Bone marrow aspirate smear.
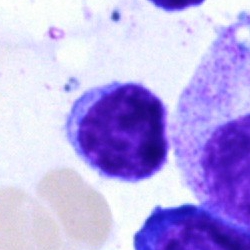Cell at the center identified as a lymphocyte.